May-Grünwald-Giemsa stain. Bone marrow smear. Cropped around one cell: 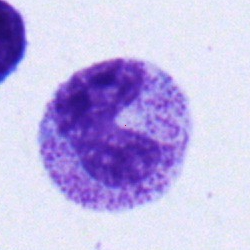
Showing a band neutrophil.